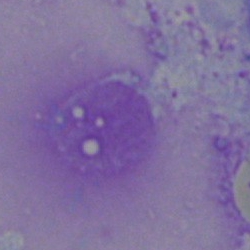

Cell type — artefact.